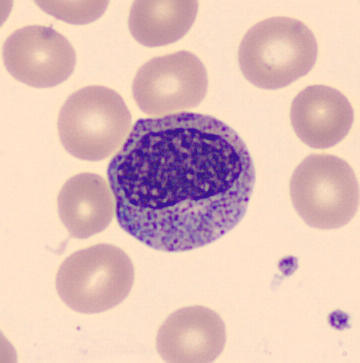Peripheral blood film. Imaged on a CellaVision DM96 analyser. 360×363 px.
Cell — myelocyte.